Bone marrow aspirate smear: 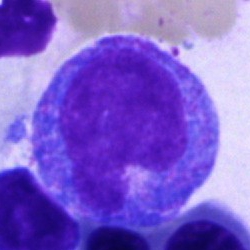
Showing a progranulocyte.